100× oil immersion; peripheral blood film; single-cell crop:
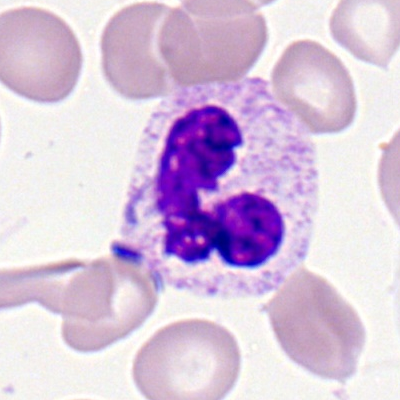

The morphological class is polymorphonuclear neutrophil.